Field centered on one cell · bone marrow aspirate smear · brightfield, 40× oil-immersion objective.
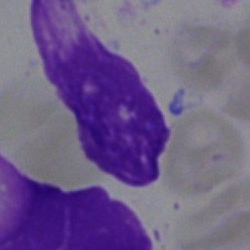 Morphology consistent with an artefact.